Bone marrow smear:
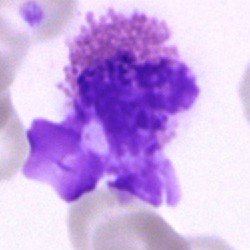Morphological class — eosinophil.